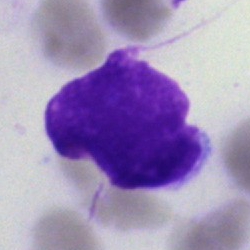Morphological class — artefact.